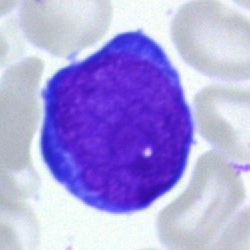

Morphological class: proerythroblast.